Image size 250×250 · bone marrow aspirate smear — 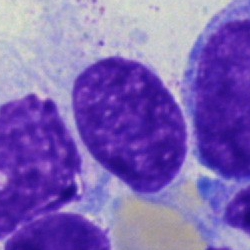Morphological class: artefact.